Bone marrow aspirate smear.
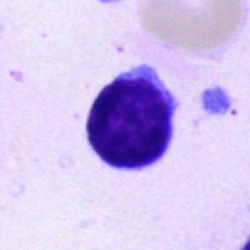Cell type: lymphocyte.